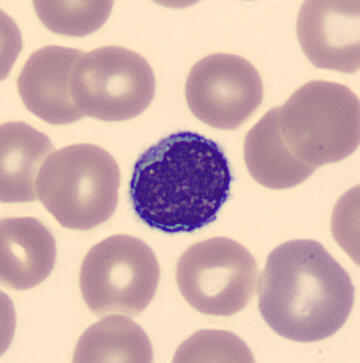
Impression → lymphocyte. Preparation: CellaVision DM96 · peripheral blood film.